Bone marrow aspirate smear. MGG-stained.
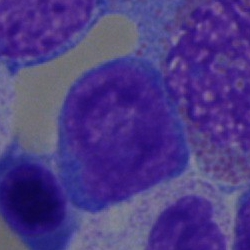A blast cell.